Bone marrow smear:
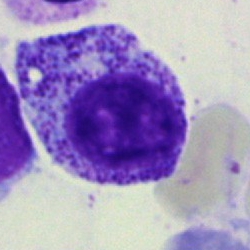This is a myelocyte.